Bone marrow aspirate smear
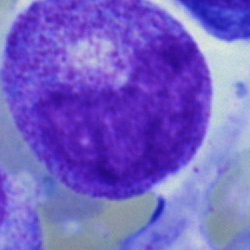

A promyelocyte.